Bone marrow aspirate smear: 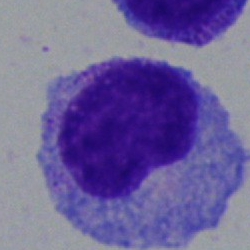
Cell: myelocyte.